Bone marrow aspirate smear · single-cell crop · brightfield microscopy, 40× oil immersion.
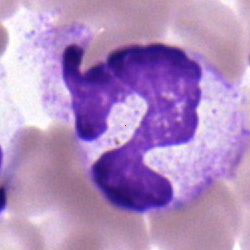 The classification is neutrophil (segmented).